Bone marrow smear — 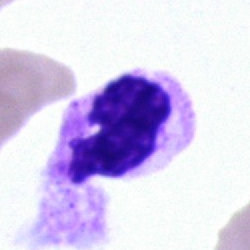 Specimen: bone marrow smear.
Cell: polymorphonuclear neutrophil.